Bone marrow smear
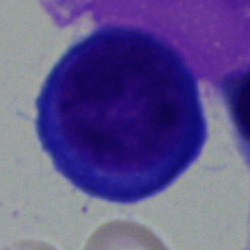
This is a proerythroblast.